Bone marrow smear; cell of interest centered in the field:
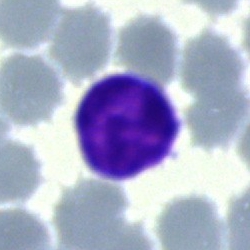The cell shown is a lymphocyte.